Brightfield microscopy, 40× oil immersion; bone marrow aspirate smear: 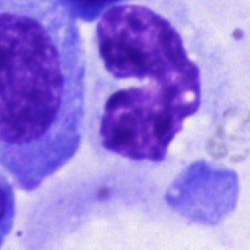Showing an unidentifiable cell.